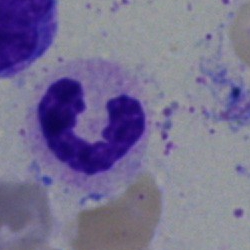

{"cell_type": "band neutrophil"}